Bone marrow smear · image size 250×250:
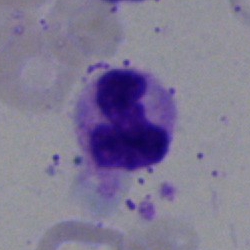
A polymorphonuclear neutrophil.